May-Grünwald-Giemsa stain. Cropped around one cell. Bone marrow aspirate smear — 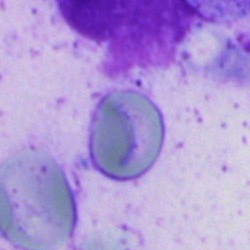

An artifact.